Bone marrow aspirate smear.
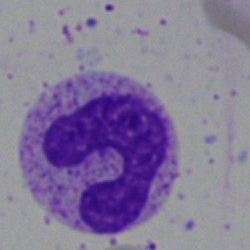Q: What is shown here?
A: This is a neutrophil (segmented).